May-Grünwald-Giemsa stain; image size 250×250; bone marrow smear: 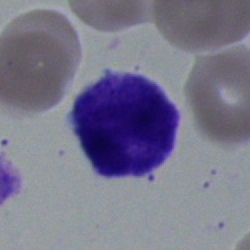

Cell — segmented neutrophil.